Bone marrow aspirate smear; May-Grünwald-Giemsa stain
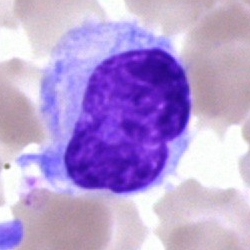Cell type = hairy cell.